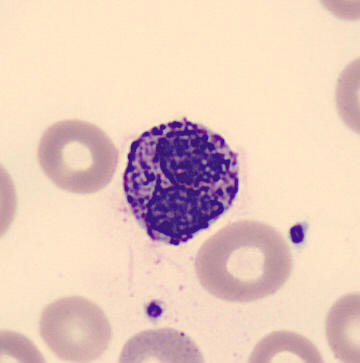

Showing a basophil.